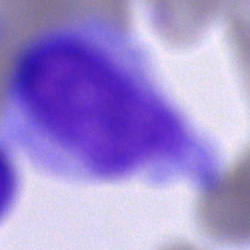 Specimen: bone marrow smear.
Classification: unidentifiable cell.